Bone marrow smear:
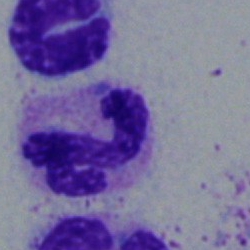
The cell is polymorphonuclear neutrophil.